Bone marrow aspirate smear; 250×250
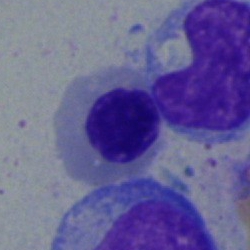Q: Which cell type is shown here?
A: It is an erythroblast.